Bone marrow aspirate smear.
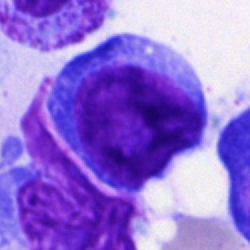Q: What type of cell is this?
A: This is a blast.